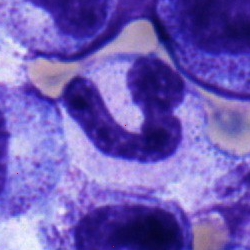Q: What is the morphological classification of this cell?
A: It is a band-form neutrophil.